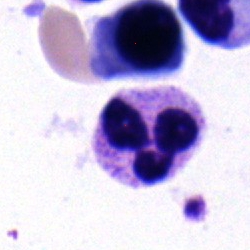 {"cell_type": "segmented neutrophil"}